MGG-stained. Bone marrow aspirate smear.
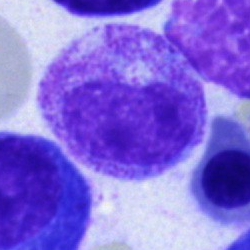Q: What is shown here?
A: Myelocyte.